Bone marrow aspirate smear
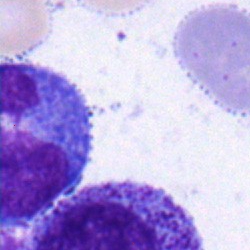Cell at the center identified as a monocyte.